Bone marrow aspirate smear:
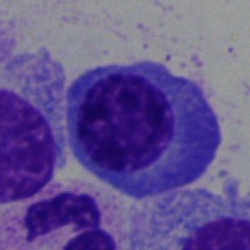
Classification = plasmacyte.